Bone marrow smear; cell of interest centered in the field
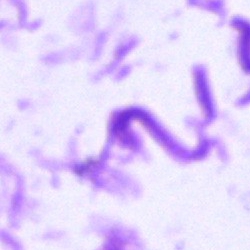
Specimen: bone marrow smear.
Classification: artefact.